Bone marrow smear:
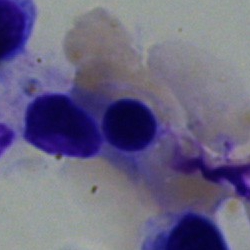
Classification: erythroblast.